Cropped around one cell · bone marrow aspirate smear
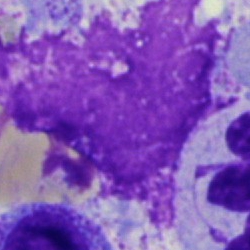
Morphology consistent with an artefact.